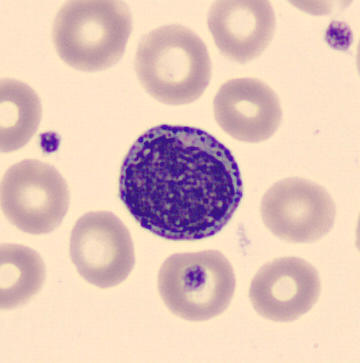
Image: Imaged on a CellaVision DM96 analyser. Peripheral blood smear. May Grünwald-Giemsa stain.

Morphology consistent with a myelocyte.